Bone marrow aspirate smear · 250×250 px
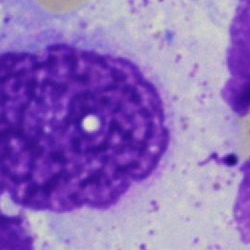
Q: What is shown here?
A: It is an artefact.